Bone marrow smear — 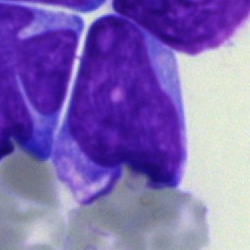 Morphological class — blast.